Bone marrow smear
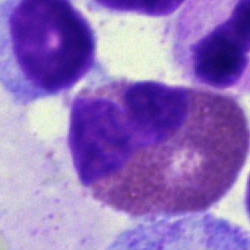
An eosinophilic granulocyte.